Peripheral blood film · Romanowsky-type stain: 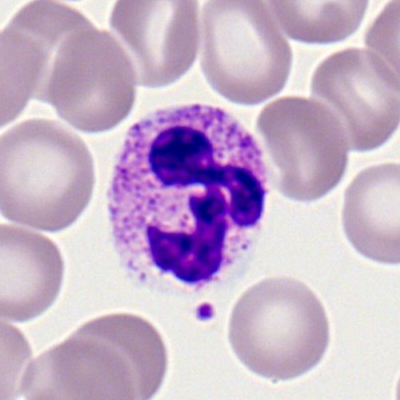

A segmented neutrophil.